Peripheral blood film; cell of interest centered in the field
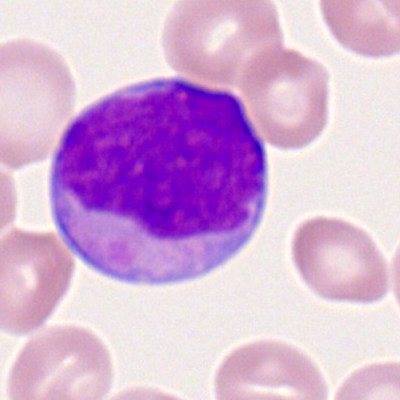 Classification: myeloblast.